Bone marrow aspirate smear · single-cell crop · image size 250×250
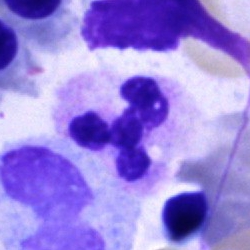

{"cell_type": "segmented neutrophil"}